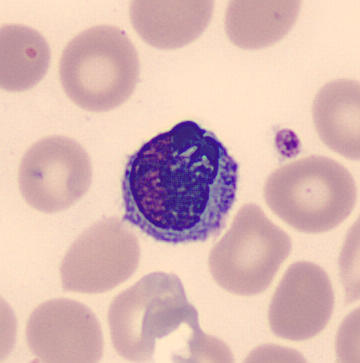 The cell shown is a lymphocyte.
Image: Peripheral blood smear.